Peripheral blood film: 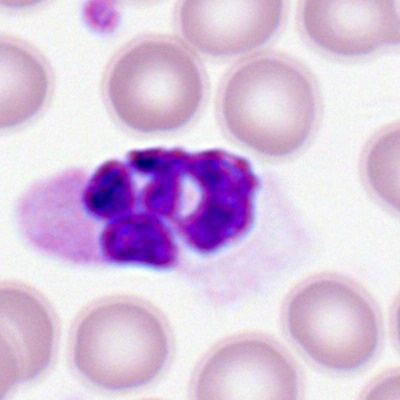{"cell_type": "segmented neutrophil", "lineage": "myeloid"}